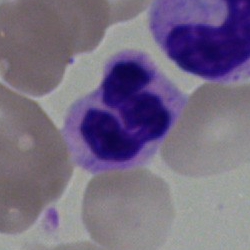

Showing a segmented neutrophil.